Bone marrow smear. 250×250 px. Single-cell crop:
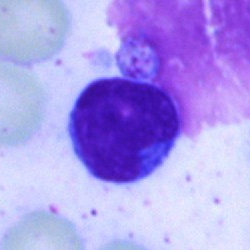 Lymphocyte.